Bone marrow aspirate smear.
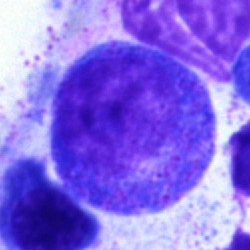Q: What is shown here?
A: It is a progranulocyte.